Bone marrow aspirate smear; cell of interest centered in the field — 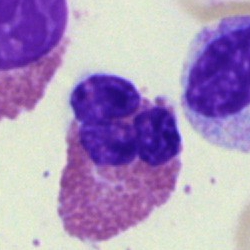

Morphological class = eosinophil.